Bone marrow aspirate smear.
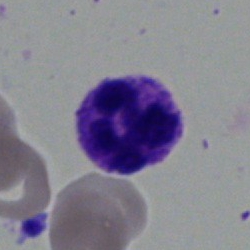Classification = segmented neutrophil.